Bone marrow aspirate smear.
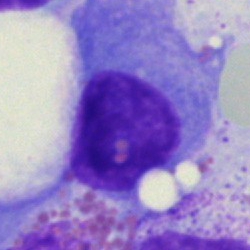
Cell type — plasmacyte.